Bone marrow aspirate smear · 250 by 250 pixels: 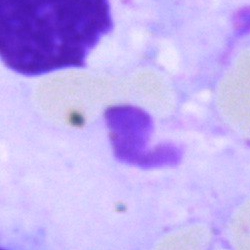Specimen: bone marrow smear.
Cell type: artefact.